250×250. Bone marrow aspirate smear.
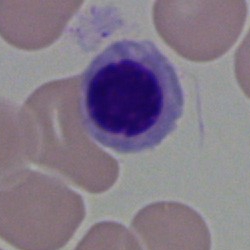Impression — normoblast.